Bone marrow smear.
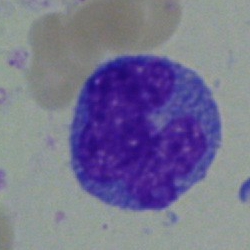Classification: monocyte.